Cell of interest centered in the field · bone marrow aspirate smear · MGG-stained
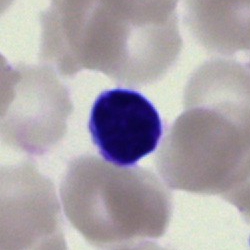 Morphology — lymphocyte.